Bone marrow smear · cell of interest centered in the field.
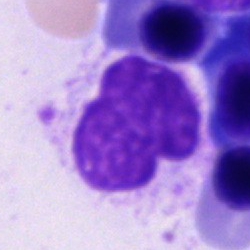
Q: What is shown here?
A: Artefact.